Peripheral blood film
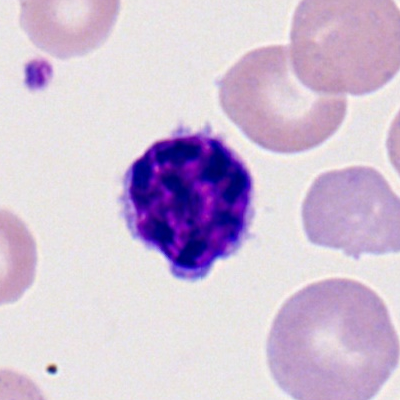 Impression → lymphocyte.